Bone marrow aspirate smear:
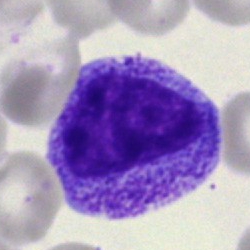
Q: Identify the cell.
A: This is a myelocyte.